Bone marrow smear · MGG-stained: 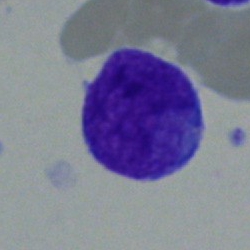 Classification = blast.